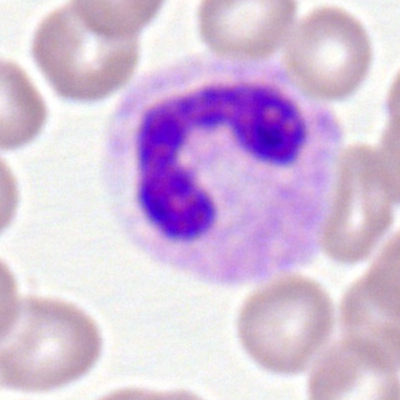The classification is band-form neutrophil.